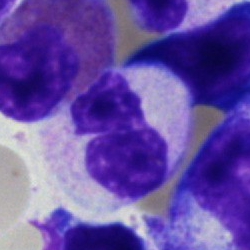This is a segmented neutrophil.